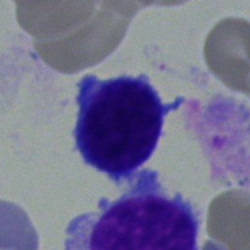Morphology consistent with a lymphocyte.